Bone marrow smear
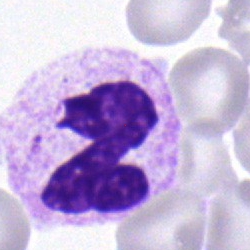Showing a band neutrophil.